Bone marrow smear
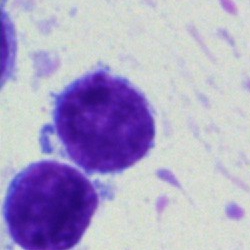 The cell shown is a lymphocyte.